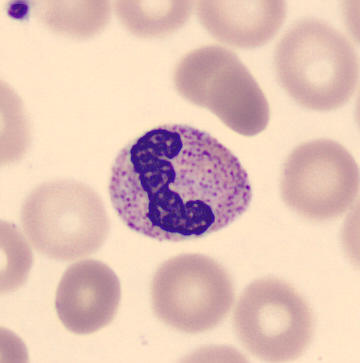Stab cell.